Bone marrow smear — 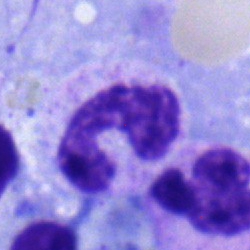This is a stab cell.